Peripheral blood smear; Romanowsky-type stain
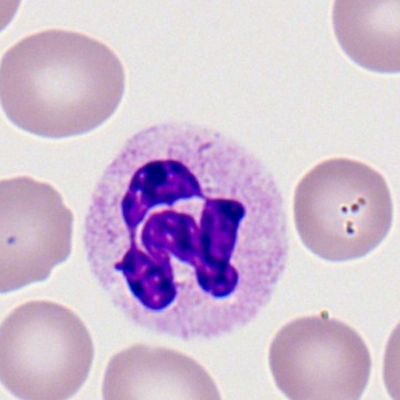Morphological class: segmented neutrophil.